Brightfield, 40× oil-immersion objective; bone marrow aspirate smear; May-Grünwald-Giemsa stain:
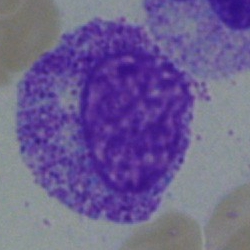Q: What cell is this?
A: Myelocyte.